Peripheral blood film — 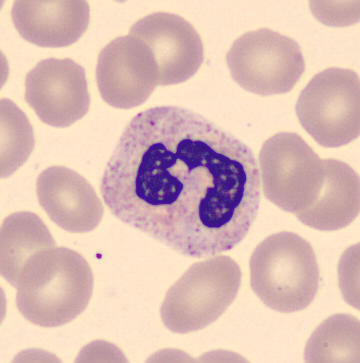

Neutrophil (segmented).